Bone marrow smear — 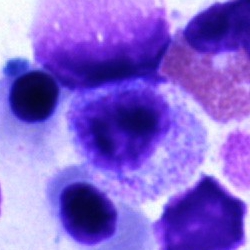
The classification is myelocyte.